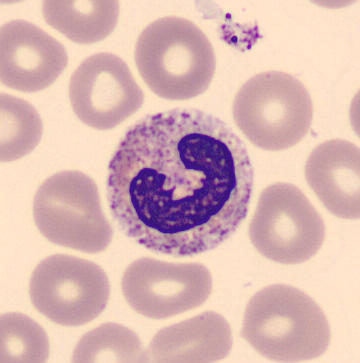Image: CellaVision DM96 digital cell image · peripheral blood film · May-Grünwald-Giemsa-stained.

Q: What cell is this?
A: It is a stab cell.